Bone marrow smear
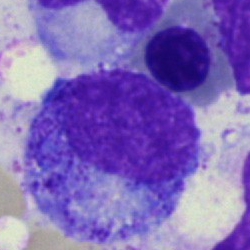
Morphology — promyelocyte.